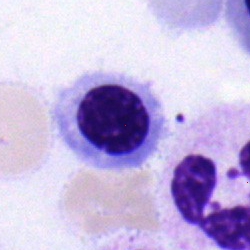

Q: Which cell type is shown here?
A: An erythroblast.